40× objective, oil immersion · 250 by 250 pixels · bone marrow smear:
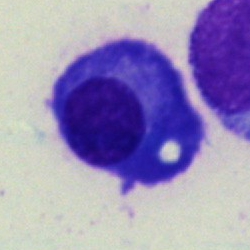
Impression — plasma cell.